Bone marrow aspirate smear:
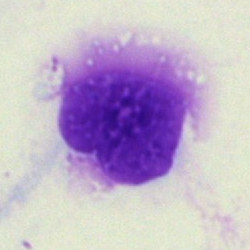Morphology — artifact.